40× oil immersion. Bone marrow smear — 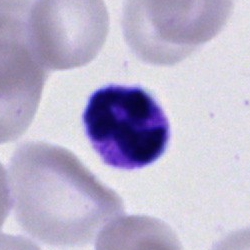 Morphological class = neutrophil (segmented).